Bone marrow smear. May-Grünwald-Giemsa/Pappenheim stain — 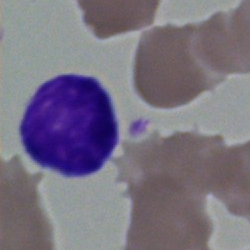
{"cell_type": "lymphocyte", "lineage": "lymphoid"}